Bone marrow smear · brightfield microscopy, 40× oil immersion · 250×250 px.
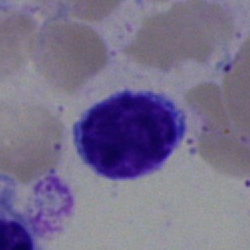

Q: What is the morphological classification of this cell?
A: It is a lymphocyte.